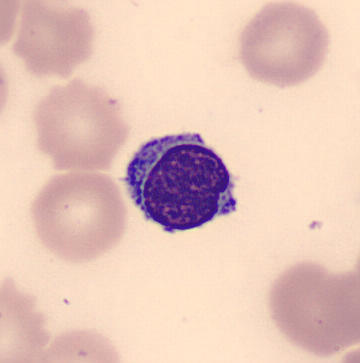
Preparation: Peripheral blood film. 360×363. CellaVision DM96. Morphological class = lymphocyte.